40× oil immersion · bone marrow smear — 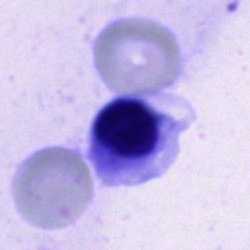
A nucleated red cell.